Bone marrow aspirate smear — 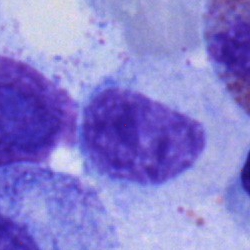
Q: Identify the cell.
A: A lymphocyte.